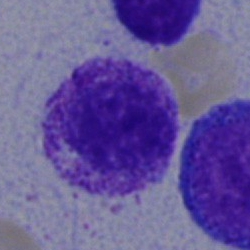 Bone marrow smear showing a myelocyte.